Bone marrow smear; 40× objective, oil immersion: 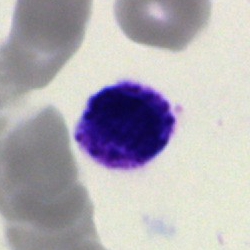The cell type is unidentifiable cell.